Bone marrow smear. Image size 250×250.
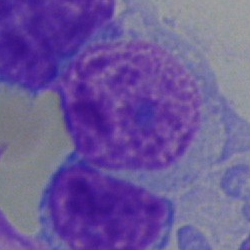 Cell at the center identified as a lymphocyte.